Peripheral blood smear.
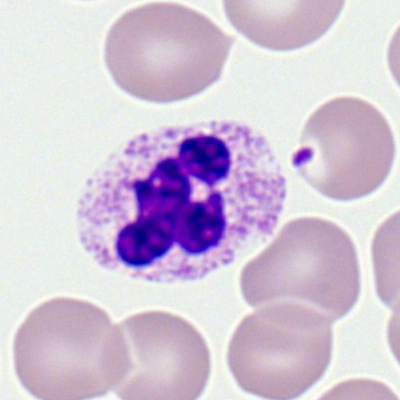 The cell is neutrophil (segmented).